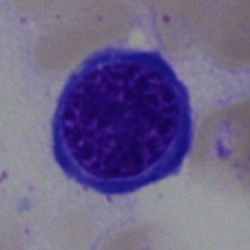

Q: What type of cell is this?
A: Nucleated red cell.